Bone marrow smear. Single-cell crop — 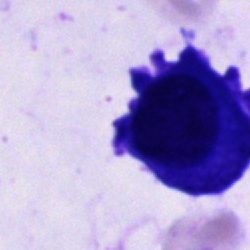

A plasma cell.